Peripheral blood film — 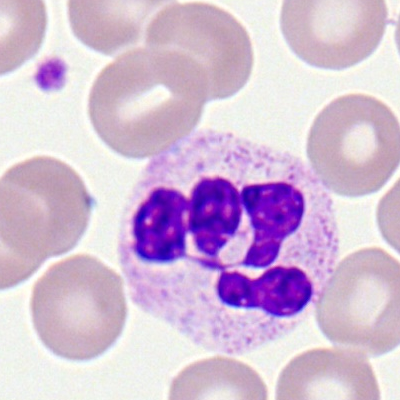 {"cell_type": "polymorphonuclear neutrophil", "lineage": "myeloid"}